Field centered on one cell; bone marrow aspirate smear; brightfield, 40× oil-immersion objective — 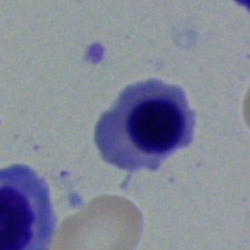
A nucleated red cell.